Bone marrow aspirate smear. Field centered on one cell — 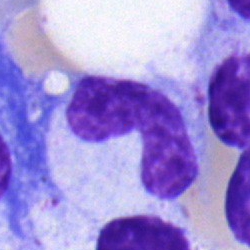Morphological class: neutrophil (band).